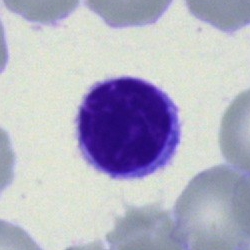

This is a lymphocyte.